MGG-stained. Single-cell crop. Bone marrow smear: 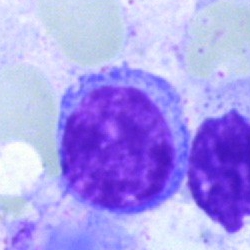

Morphological class: lymphocyte.